Bone marrow smear; cropped around one cell: 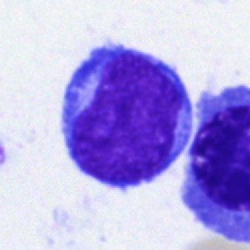
Morphology consistent with a lymphocyte.